May-Grünwald-Giemsa/Pappenheim stain · single-cell crop · bone marrow smear: 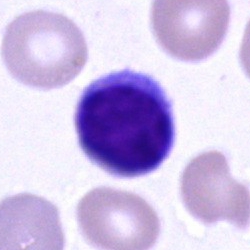
Specimen: bone marrow smear.
Classification: lymphocyte.